MGG-stained. Bone marrow smear.
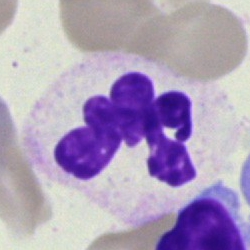 Morphology — polymorphonuclear neutrophil.